40× oil immersion. Bone marrow smear — 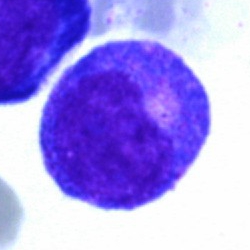

Specimen: bone marrow aspirate smear.
Classification: progranulocyte.
Lineage: myeloid.